Bone marrow aspirate smear — 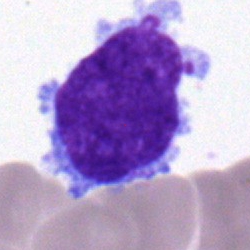 Q: What is the morphological classification of this cell?
A: This is a blast.